Bone marrow aspirate smear — 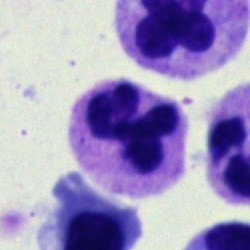
Q: Identify the cell.
A: It is a segmented neutrophil.